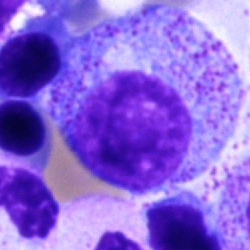Bone marrow smear showing a myelocyte.